Bone marrow smear.
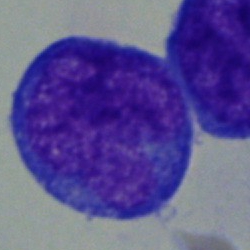Cell = blast.